40× objective, oil immersion. Single-cell crop. Bone marrow aspirate smear.
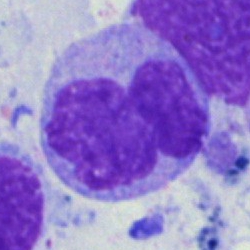Q: What is shown here?
A: Monocyte.